250×250 px · bone marrow aspirate smear — 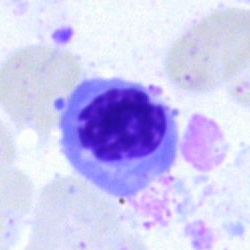Q: What type of cell is this?
A: Erythroblast.